May-Grünwald-Giemsa stain; bone marrow smear; cell of interest centered in the field.
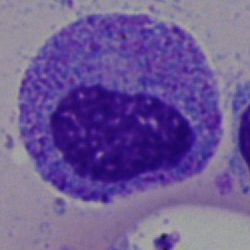The morphological class is promyelocyte.